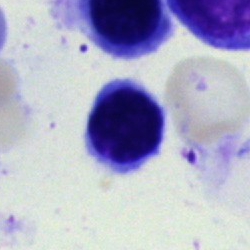Q: What cell is this?
A: Lymphocyte.